Bone marrow aspirate smear · MGG-stained · brightfield microscopy, 40× oil immersion.
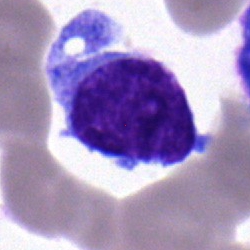Cell at the center identified as a plasmacyte.